Image size 400×400; peripheral blood film:
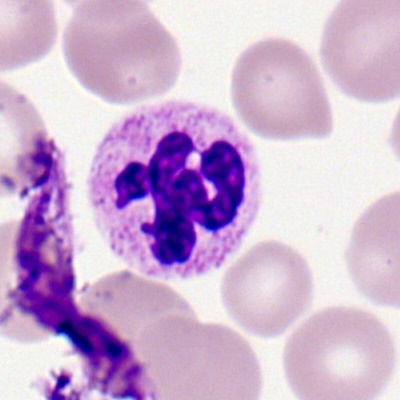Impression → polymorphonuclear neutrophil.